Bone marrow aspirate smear. Pappenheim-stained.
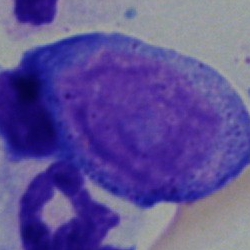
Progranulocyte.